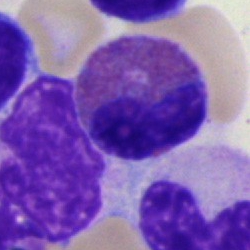
Morphological class: eosinophil.